Brightfield microscopy, 40× oil immersion. Bone marrow smear
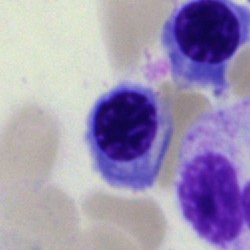Q: Which cell type is shown here?
A: This is a nucleated red blood cell.